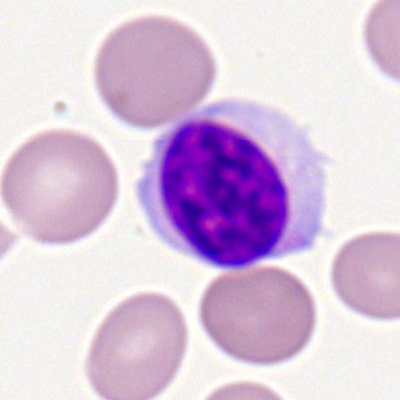 Peripheral blood smear showing a lymphocyte.